Bone marrow aspirate smear.
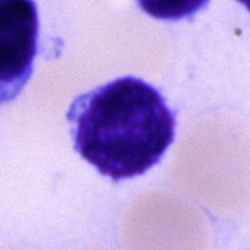Lymphocyte.